Bone marrow smear — 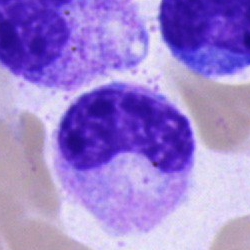

The classification is band neutrophil.